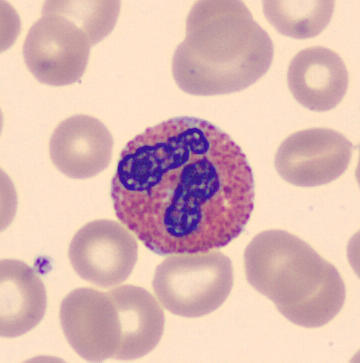

Cell at the center identified as an eosinophilic granulocyte.

Acquisition: Peripheral blood smear.